Bone marrow aspirate smear: 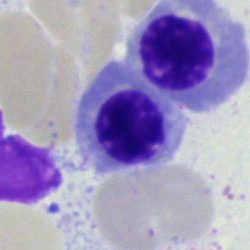

Nucleated red blood cell.